Bone marrow smear.
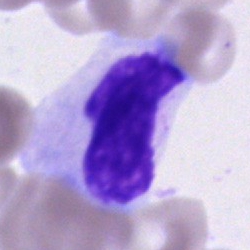

Specimen: bone marrow smear.
Classification: unidentifiable cell.